Bone marrow smear — 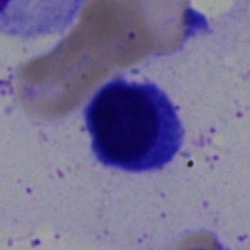
Cell at the center identified as a lymphocyte.